Bone marrow aspirate smear; single-cell crop; Pappenheim-stained.
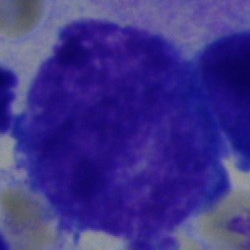 Q: Identify the cell.
A: A blast.